Bone marrow smear · 250×250 px · 40× objective, oil immersion — 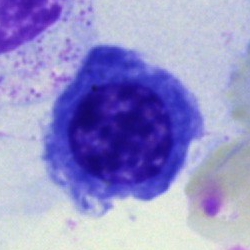 Q: What is the morphological classification of this cell?
A: It is an erythroblast.